Bone marrow aspirate smear:
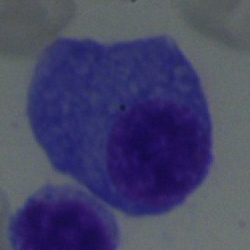 Q: What is the morphological classification of this cell?
A: A plasmacyte.